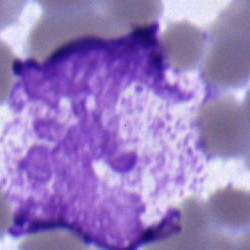

The cell type is segmented neutrophil.